Bone marrow smear · 250 by 250 pixels — 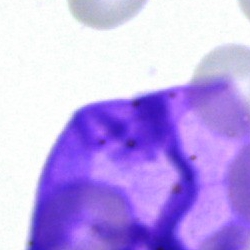Artifact.